Peripheral blood smear. 400 by 400 pixels: 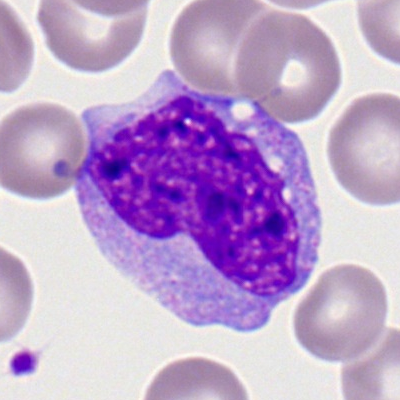Impression — monocyte.